Bone marrow smear; image size 250×250 — 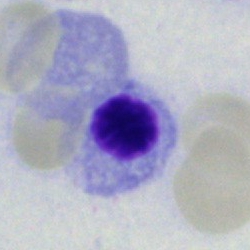 The cell is normoblast.